May-Grünwald-Giemsa/Pappenheim stain · bone marrow smear
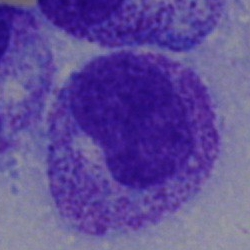
Q: What is shown here?
A: This is a metamyelocyte.